250 by 250 pixels; May-Grünwald-Giemsa/Pappenheim stain; bone marrow aspirate smear
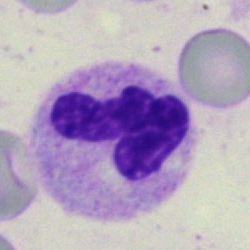

{"cell_type": "polymorphonuclear neutrophil", "lineage": "myeloid"}